Bone marrow smear:
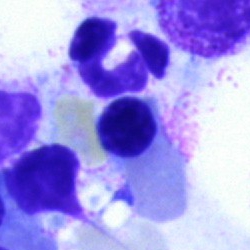 The cell shown is an erythroblast.